Bone marrow aspirate smear:
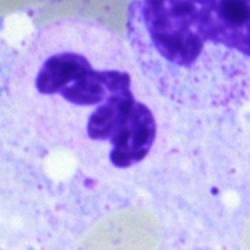Showing a polymorphonuclear neutrophil.